Single-cell crop. Peripheral blood smear
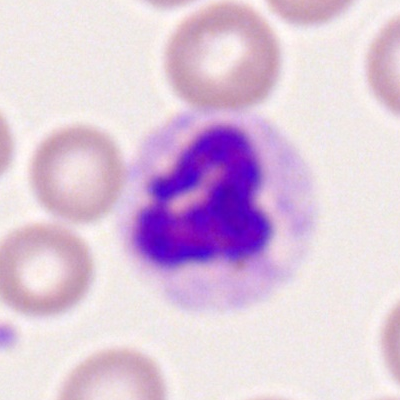 Q: What type of cell is this?
A: Polymorphonuclear neutrophil.